Bone marrow aspirate smear: 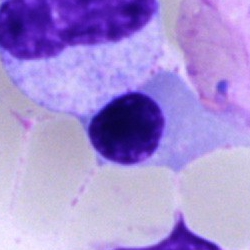

Specimen: bone marrow aspirate smear.
Classification: nucleated red cell.